Bone marrow smear. 250×250 — 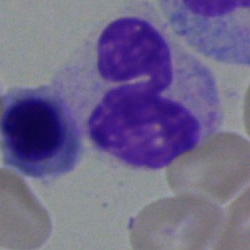

Morphology consistent with a segmented neutrophil.